Field centered on one cell; bone marrow smear; 40× objective, oil immersion:
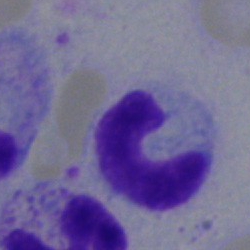

A band neutrophil.